May-Grünwald-Giemsa/Pappenheim stain. Cell of interest centered in the field. Bone marrow smear
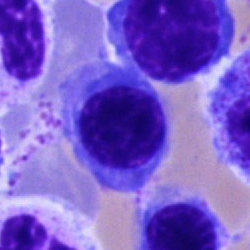The cell shown is a normoblast.